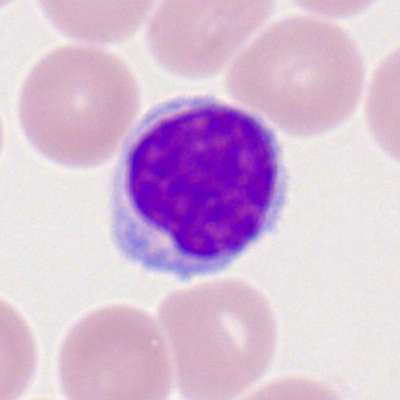 Q: What is the morphological classification of this cell?
A: This is a typical lymphocyte.